250×250 · bone marrow aspirate smear · 40× objective, oil immersion.
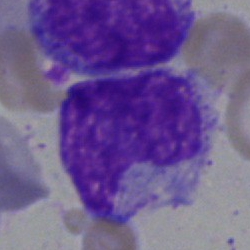
Morphology — unidentifiable cell.